Bone marrow smear.
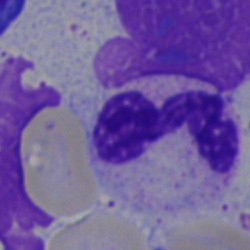

Q: What is shown here?
A: A polymorphonuclear neutrophil.